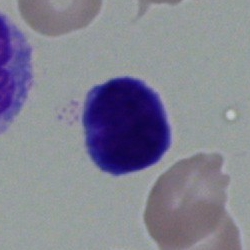 Bone marrow aspirate smear, cell at the center — lymphocyte.